Bone marrow aspirate smear; brightfield microscopy, 40× oil immersion
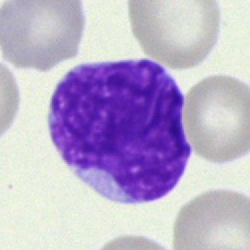
Impression — blast cell.